Bone marrow smear; 250 by 250 pixels; brightfield microscopy, 40× oil immersion
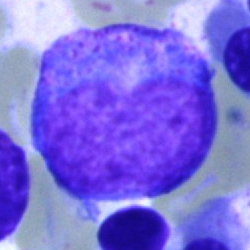
The cell is promyelocyte.